Bone marrow aspirate smear:
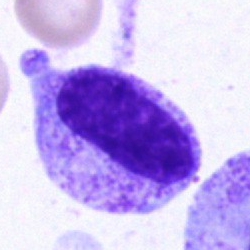

Metamyelocyte.